Peripheral blood film — 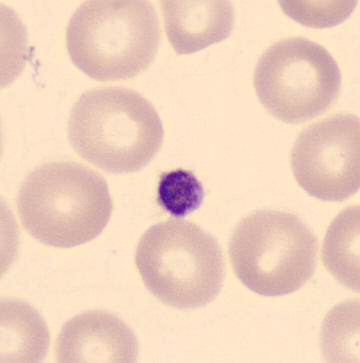Specimen: peripheral blood film.
Cell type: platelet (thrombocyte).